Romanowsky-type stain. Peripheral blood smear.
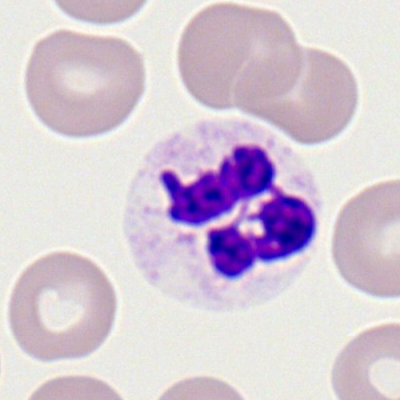
Morphology → neutrophil (segmented).